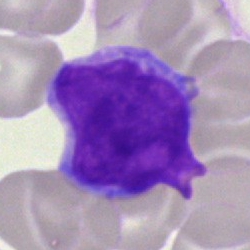 Specimen: bone marrow aspirate smear.
Classification: lymphocyte.
Lineage: lymphoid.